Bone marrow aspirate smear
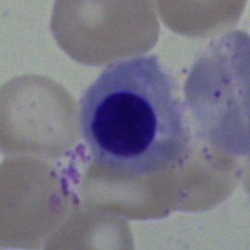
Showing a nucleated red blood cell.